Brightfield microscopy, 40× oil immersion. Bone marrow aspirate smear: 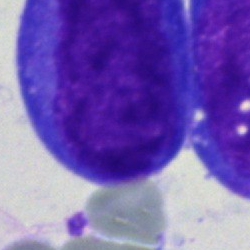
Morphology consistent with a blast.